250×250; May-Grünwald-Giemsa stain; bone marrow smear:
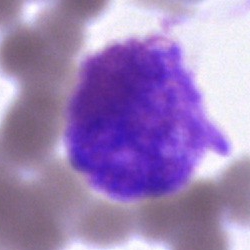

Q: What is shown here?
A: Artifact.